100× oil immersion, 14.14 px/µm · peripheral blood smear:
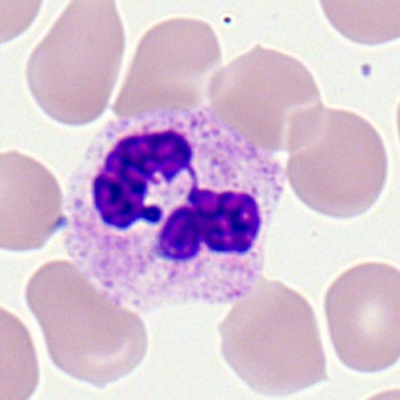

Cell type — segmented neutrophil.